Bone marrow aspirate smear:
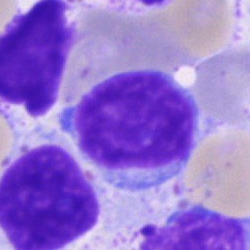Q: What type of cell is this?
A: This is a lymphocyte.